May-Grünwald-Giemsa/Pappenheim stain · bone marrow aspirate smear · 250×250 px:
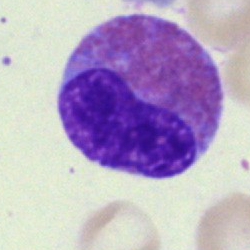Q: Which cell type is shown here?
A: This is an eosinophilic granulocyte.